Peripheral blood smear: 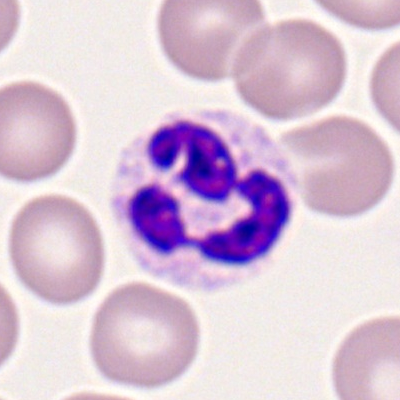A polymorphonuclear neutrophil.